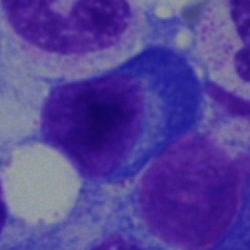
Showing a plasmacyte.